Brightfield, 40× oil-immersion objective; bone marrow aspirate smear:
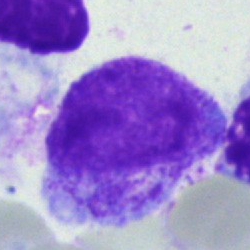 Classification = myelocyte.